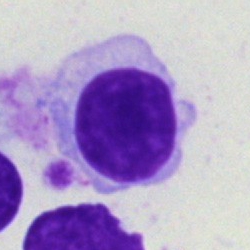
Morphology — lymphocyte.